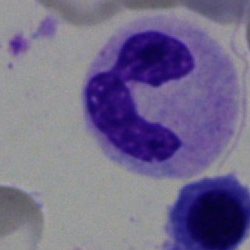
Bone marrow smear showing a polymorphonuclear neutrophil.